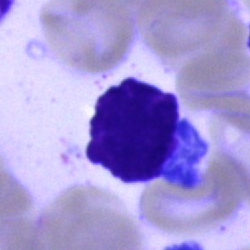Specimen: bone marrow smear.
Cell type: lymphocyte.